Brightfield microscopy, 40× oil immersion · bone marrow smear.
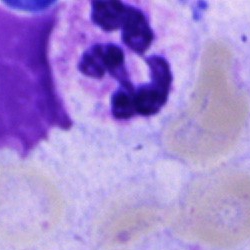
{"cell_type": "neutrophil (segmented)", "lineage": "myeloid"}